Bone marrow aspirate smear
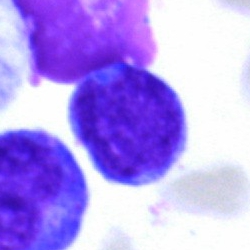
{"cell_type": "lymphocyte", "lineage": "lymphoid"}